Brightfield microscopy, 40× oil immersion. 250 by 250 pixels. Bone marrow smear.
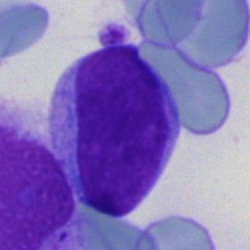
Cell type — blast.